Bone marrow smear · image size 250×250: 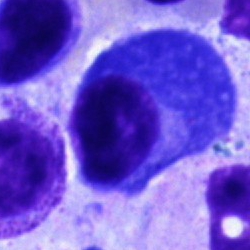Impression → plasmacyte.